Peripheral blood film — 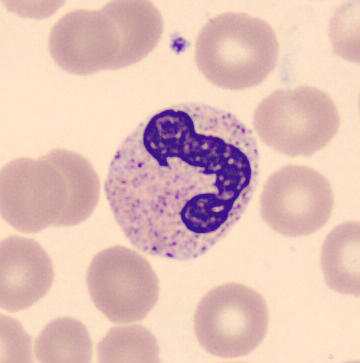Specimen: peripheral blood smear.
Classification: segmented neutrophil.
Lineage: myeloid.